Cropped around one cell · bone marrow aspirate smear — 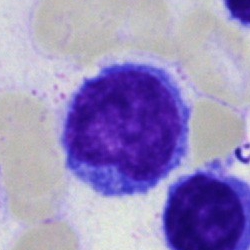{"cell_type": "lymphocyte"}